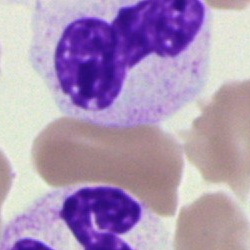 A segmented neutrophil.